Bone marrow aspirate smear. 250 by 250 pixels:
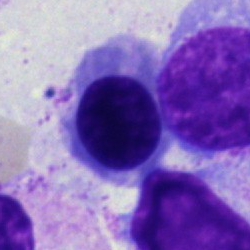 Impression — erythroblast.